Bone marrow aspirate smear
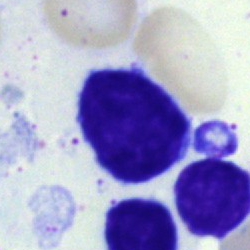 Morphology → lymphocyte.